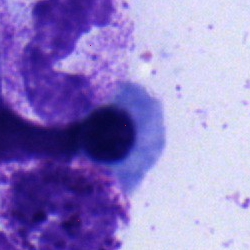Impression — nucleated red blood cell.